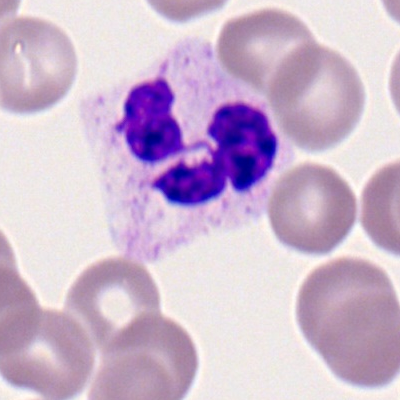

Q: What cell is this?
A: It is a neutrophil (segmented).